Bone marrow aspirate smear:
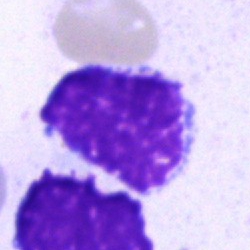

Q: What is shown here?
A: It is an artifact.